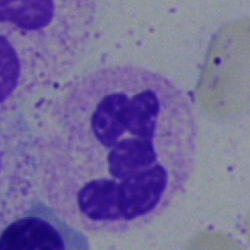

The cell is polymorphonuclear neutrophil.